Bone marrow smear · 250×250.
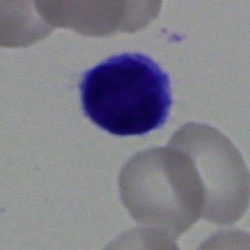
Classification — lymphocyte.